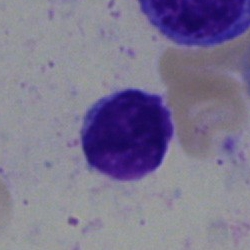
Q: What type of cell is this?
A: It is a lymphocyte.